Bone marrow aspirate smear
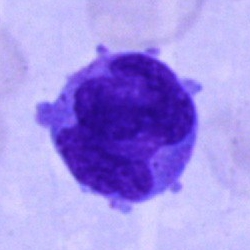The cell shown is a monocyte.